Bone marrow smear
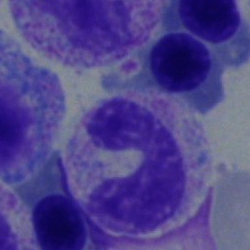

Morphological class — neutrophil (band).